40× oil immersion; MGG-stained; bone marrow smear — 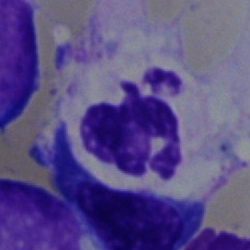

Q: What cell is this?
A: It is a polymorphonuclear neutrophil.